Bone marrow smear
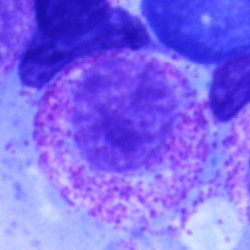 Specimen: bone marrow aspirate smear.
Morphological class: myelocyte.
Lineage: myeloid.